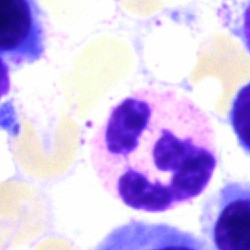

Cell type — polymorphonuclear neutrophil.